Romanowsky stain · cell of interest centered in the field · peripheral blood film:
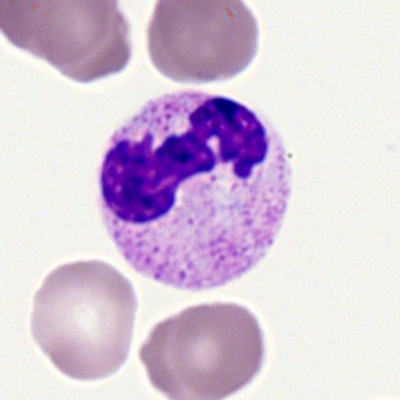 Showing a polymorphonuclear neutrophil.